Bone marrow smear · 40× oil immersion · single-cell crop — 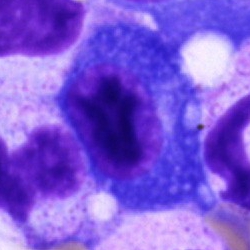
Specimen: bone marrow aspirate smear.
Classification: plasma cell.